Field centered on one cell; bone marrow smear — 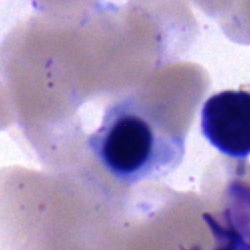
Morphology consistent with a normoblast.